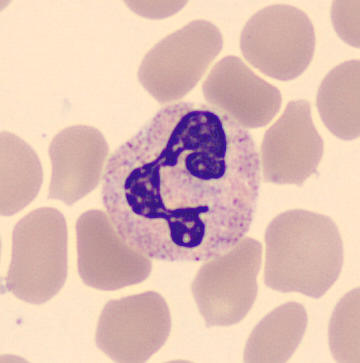Image: Peripheral blood film.

Cell type = polymorphonuclear neutrophil.